Bone marrow aspirate smear: 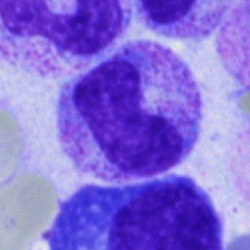This is a band-form neutrophil.